Bone marrow aspirate smear — 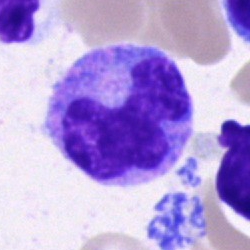

Cell type — monocyte.